250×250 px · May-Grünwald-Giemsa stain · bone marrow smear.
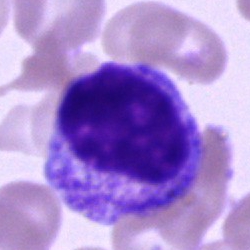

Myelocyte.